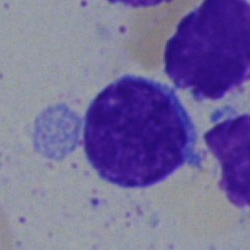
Morphology — lymphocyte.